Bone marrow smear. 250 by 250 pixels. Brightfield microscopy, 40× oil immersion
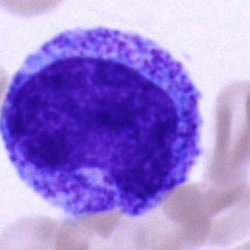
Promyelocyte.